Bone marrow aspirate smear.
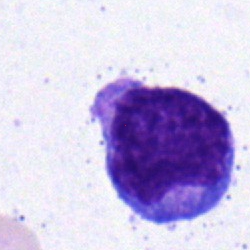Specimen: bone marrow aspirate smear.
Cell: blast.